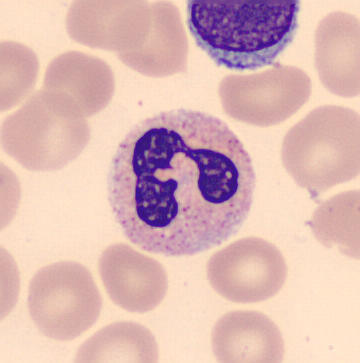
Specimen: peripheral blood smear.
Cell type: segmented neutrophil.